Bone marrow smear; single-cell crop; brightfield, 40× oil-immersion objective.
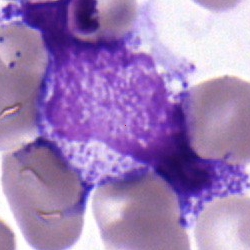
Cell at the center identified as a neutrophil (segmented).